Bone marrow smear — 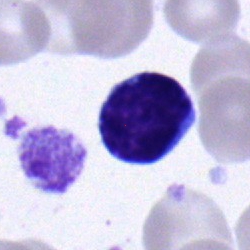

Specimen: bone marrow smear.
Cell type: lymphocyte.
Lineage: lymphoid.